Bone marrow aspirate smear. 40× objective, oil immersion — 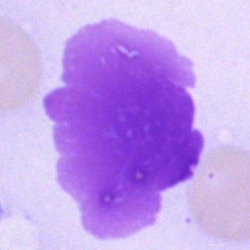
Q: What is shown here?
A: An artefact.